Brightfield, 40× oil-immersion objective · 250 by 250 pixels · bone marrow aspirate smear
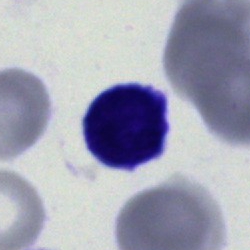

This is a blast cell.